MGG-stained · cell of interest centered in the field · bone marrow aspirate smear: 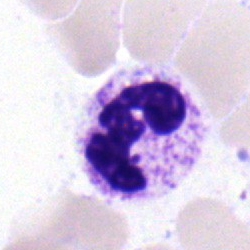
Morphology → neutrophil (segmented).